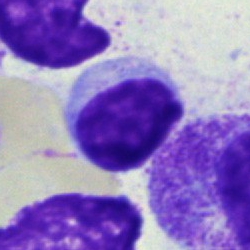

Specimen: bone marrow smear.
Morphological class: lymphocyte.